Bone marrow aspirate smear:
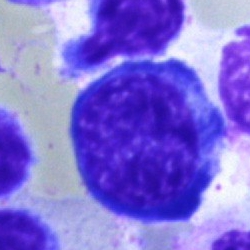
This is an erythroblast.